Bone marrow aspirate smear — 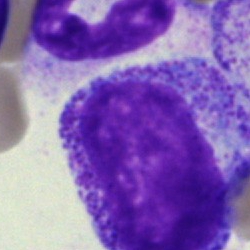Q: What type of cell is this?
A: A promyelocyte.